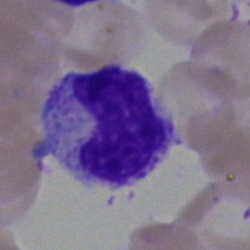

The cell type is neutrophil (band).